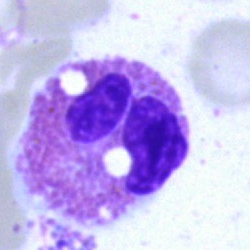 {"cell_type": "eosinophil", "lineage": "myeloid"}